Cropped around one cell. 250×250 px. Bone marrow smear — 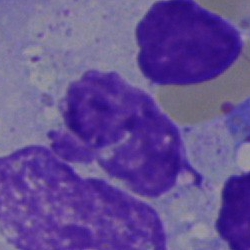
{"cell_type": "artefact"}